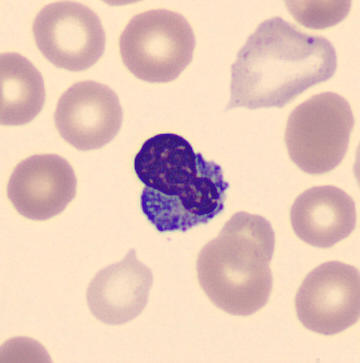 Erythroblast.